May-Grünwald-Giemsa/Pappenheim stain · bone marrow aspirate smear: 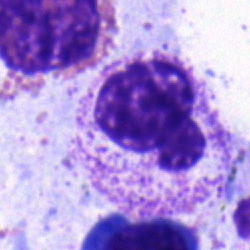

A segmented neutrophil.